Bone marrow aspirate smear — 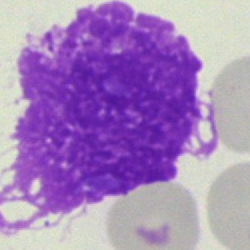

Cell type: artifact.